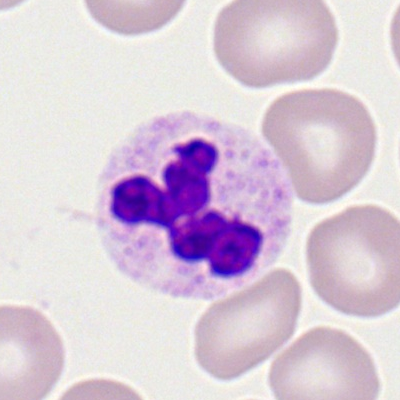

Cell type — segmented neutrophil.